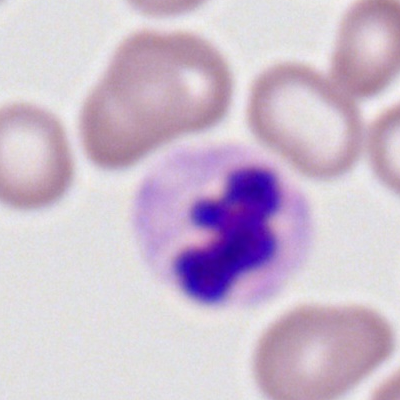
Q: Which cell type is shown here?
A: This is a neutrophil (segmented).